Bone marrow smear
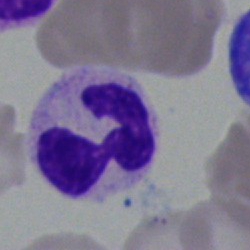 Specimen: bone marrow smear.
Classification: polymorphonuclear neutrophil.
Lineage: myeloid.